Bone marrow smear
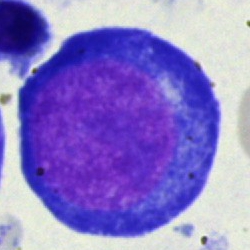
Classification = pronormoblast.